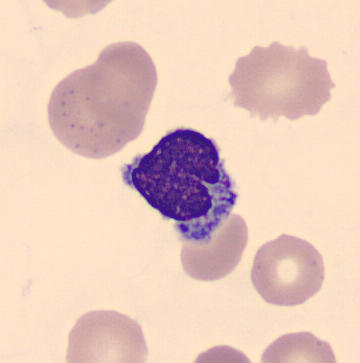

Impression — lymphocyte.
Acquisition: Peripheral blood smear.